Peripheral blood film
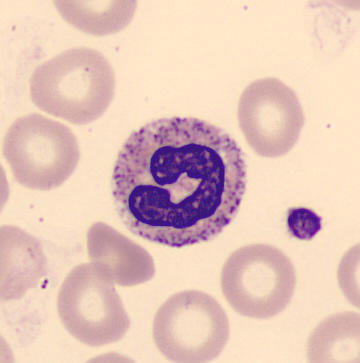Q: What cell is this?
A: This is a neutrophil (band).